May-Grünwald-Giemsa stain. Bone marrow aspirate smear:
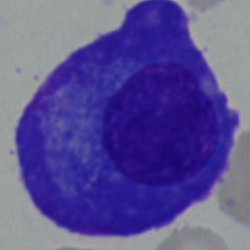Morphology → plasmacyte.